Bone marrow aspirate smear:
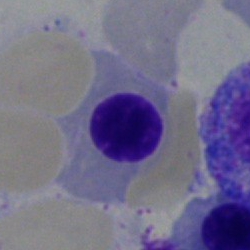
Showing a nucleated red cell.